Bone marrow aspirate smear; 40× oil immersion; cell of interest centered in the field
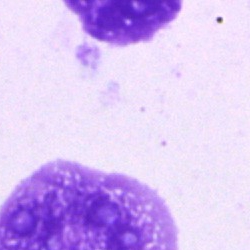 The cell type is artifact.